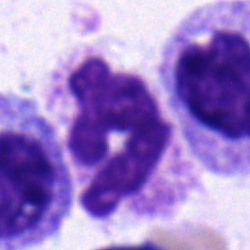The cell shown is a polymorphonuclear neutrophil.